Bone marrow smear.
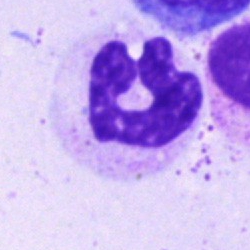 The cell shown is a polymorphonuclear neutrophil.